Bone marrow smear — 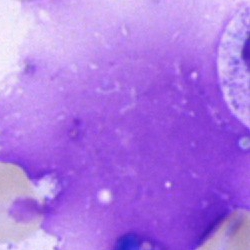 Q: What is shown here?
A: An artifact.